Bone marrow aspirate smear: 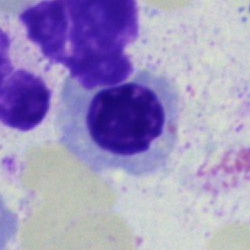 Cell: normoblast.